Bone marrow smear.
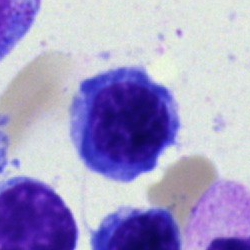
Morphology → normoblast.